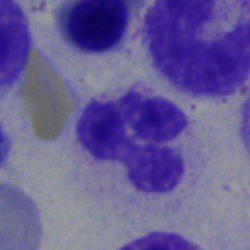Cell at the center identified as a neutrophil (segmented).